Bone marrow aspirate smear — 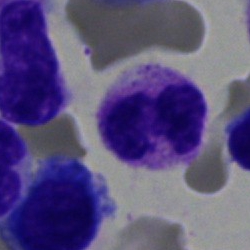

Showing a segmented neutrophil.